Bone marrow smear — 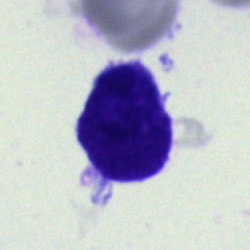 Blast cell.